40× oil immersion. Bone marrow smear — 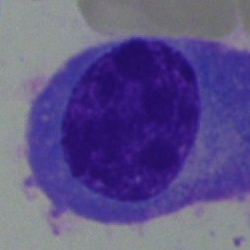

Q: Which cell type is shown here?
A: Plasma cell.